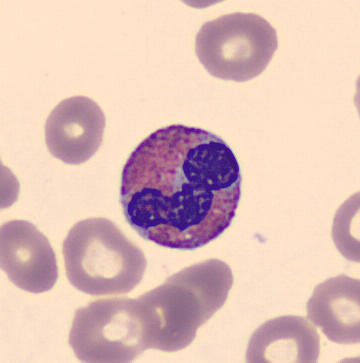
Q: What is the morphological classification of this cell?
A: Eosinophilic granulocyte.

Acquisition: Peripheral blood smear.